Bone marrow smear; brightfield, 40× oil-immersion objective
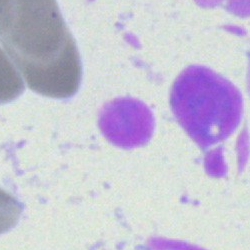

An artefact.